Bone marrow aspirate smear
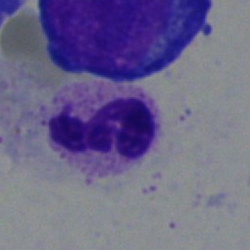

Q: What is the morphological classification of this cell?
A: It is a segmented neutrophil.